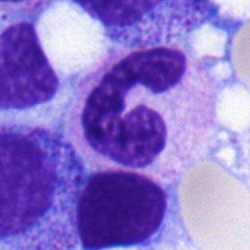 The morphological class is neutrophil (band).